Peripheral blood film.
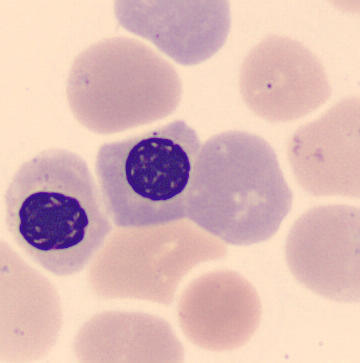Specimen: peripheral blood film.
Cell type: nucleated red cell.